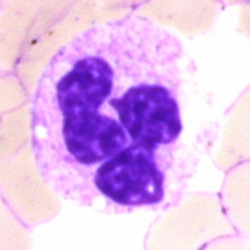

Specimen: bone marrow smear.
Cell type: polymorphonuclear neutrophil.